Bone marrow aspirate smear · 40× oil immersion — 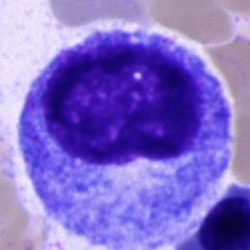 Cell at the center identified as a progranulocyte.